250 by 250 pixels. Bone marrow aspirate smear
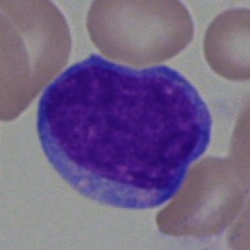Blast cell.